Bone marrow aspirate smear
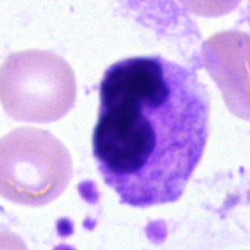
Specimen: bone marrow aspirate smear.
Classification: neutrophil (segmented).